Bone marrow aspirate smear: 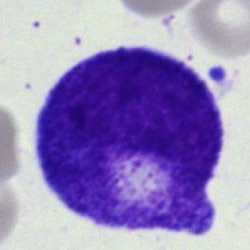 {"cell_type": "progranulocyte", "lineage": "myeloid"}